Bone marrow aspirate smear
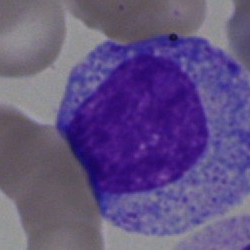
{"cell_type": "promyelocyte", "lineage": "myeloid"}